Bone marrow smear. MGG-stained. 250×250 px — 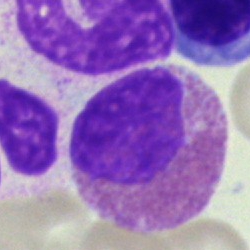This is an eosinophilic granulocyte.